Bone marrow smear
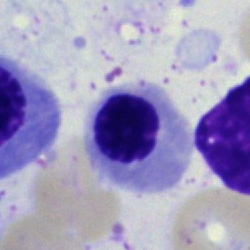

Cell: normoblast.